Bone marrow smear · 40× objective, oil immersion · image size 250×250.
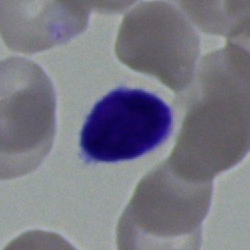
Morphology → lymphocyte.